Bone marrow smear:
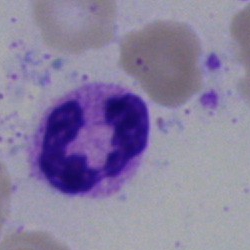

Cell = segmented neutrophil.